Peripheral blood smear
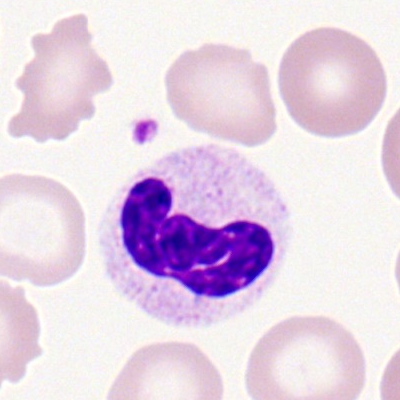Showing a polymorphonuclear neutrophil.